Bone marrow smear:
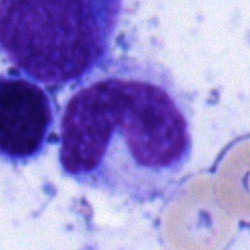

A stab cell.